250×250; field centered on one cell; bone marrow smear
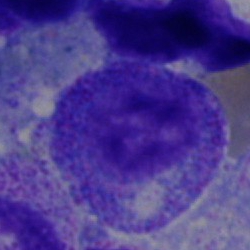

Morphology consistent with a progranulocyte.